250×250 px · bone marrow aspirate smear:
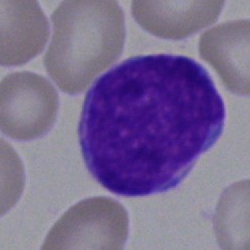
Specimen: bone marrow aspirate smear.
Cell: blast.